Bone marrow aspirate smear — 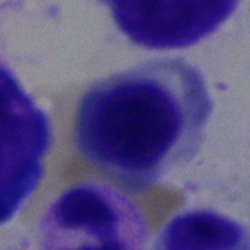

Q: Which cell type is shown here?
A: It is an erythroblast.